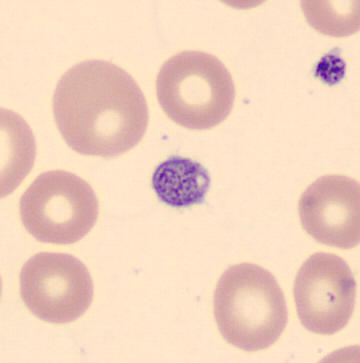
Identified as a platelet.
Acquisition: Peripheral blood film.